Field centered on one cell. Bone marrow aspirate smear. Brightfield, 40× oil-immersion objective — 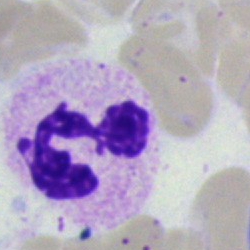

Impression — polymorphonuclear neutrophil.